Field centered on one cell · bone marrow aspirate smear.
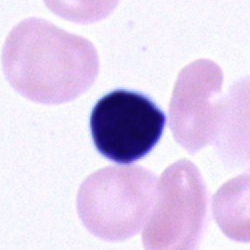

Morphology consistent with an unidentifiable cell.